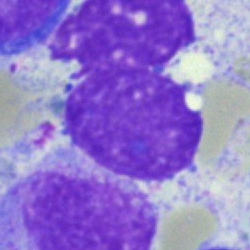Specimen: bone marrow aspirate smear.
Morphological class: artifact.